100× oil immersion. Peripheral blood smear — 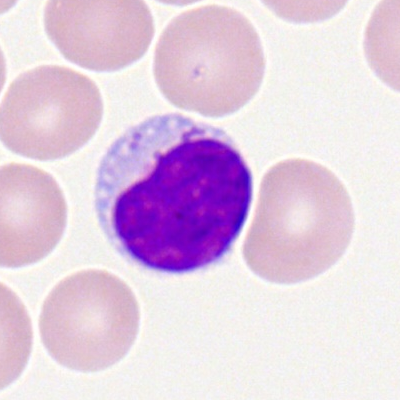Classification = lymphocyte.